Bone marrow aspirate smear · 40× oil immersion · May-Grünwald-Giemsa stain
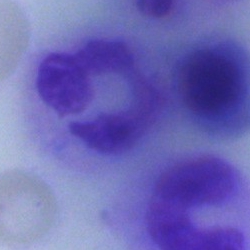 Cell type — artefact.